Bone marrow aspirate smear — 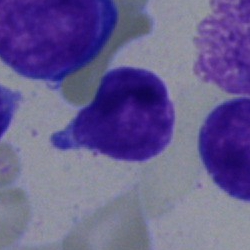Showing a blast.